Bone marrow aspirate smear
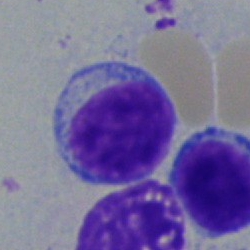Specimen: bone marrow smear.
Cell: lymphocyte.
Lineage: lymphoid.